Bone marrow smear
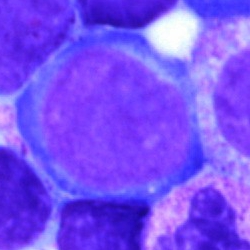

Lymphocyte.